Cropped around one cell · bone marrow aspirate smear · image size 250×250: 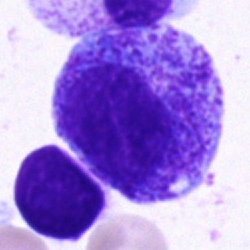 Showing a progranulocyte.